Bone marrow smear
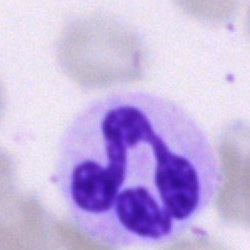Cell at the center identified as a polymorphonuclear neutrophil.